250×250 · bone marrow aspirate smear — 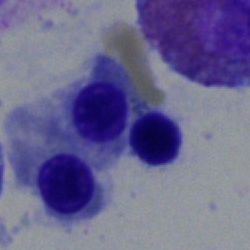
Cell = nucleated red cell.